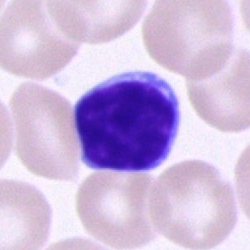

Specimen: bone marrow aspirate smear.
Morphological class: lymphocyte.
Lineage: lymphoid.